Bone marrow smear; May-Grünwald-Giemsa/Pappenheim stain
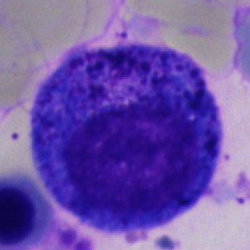This is a proerythroblast.